Bone marrow aspirate smear:
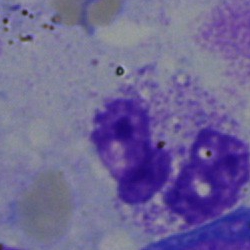

The cell shown is a segmented neutrophil.